Bone marrow aspirate smear — 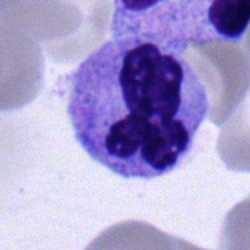 A neutrophil (segmented).